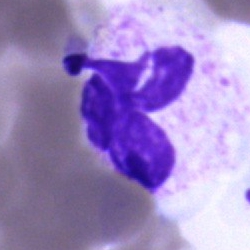

Cell: segmented neutrophil.